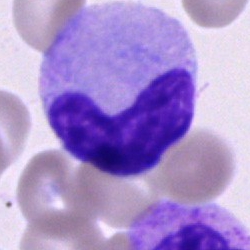

Impression → band neutrophil.